Bone marrow smear.
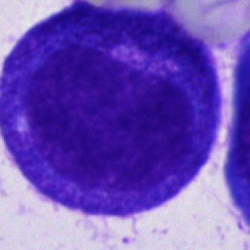 Morphology — progranulocyte.